Bone marrow aspirate smear · single-cell crop · May-Grünwald-Giemsa/Pappenheim stain: 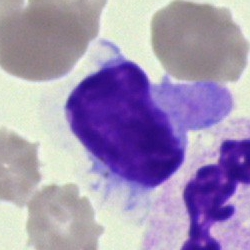Morphology consistent with a hairy cell.